Peripheral blood film; cropped around one cell; M8 digital microscope (Precipoint), 100× oil immersion:
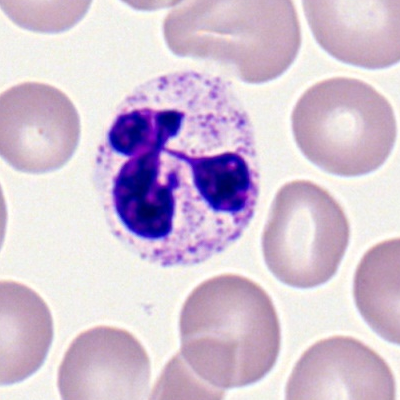

Specimen: peripheral blood smear.
Cell: neutrophil (segmented).
Lineage: myeloid.